Bone marrow smear: 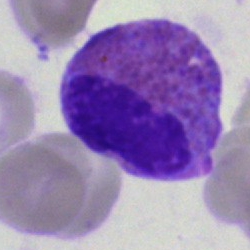 Classification — eosinophilic granulocyte.